Bone marrow aspirate smear: 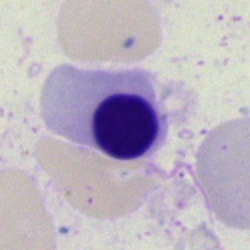

Q: What type of cell is this?
A: Nucleated red blood cell.